Bone marrow aspirate smear — 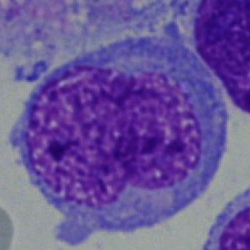

The cell shown is a blast.